Cropped around one cell. Bone marrow aspirate smear
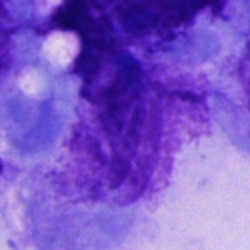Classification = other cell.